Bone marrow aspirate smear; brightfield microscopy, 40× oil immersion.
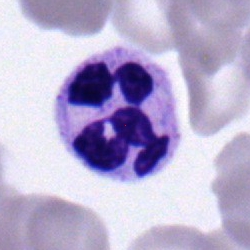
Showing a segmented neutrophil.